MGG-stained. Bone marrow aspirate smear. Single-cell crop — 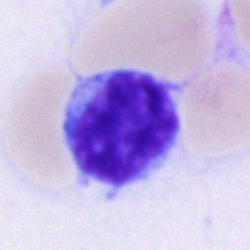Morphological class — lymphocyte.